May-Grünwald-Giemsa stain. Bone marrow smear:
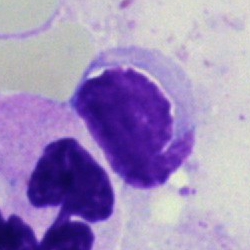 Specimen: bone marrow smear.
Classification: artifact.